Peripheral blood film. Romanowsky stain. 400×400 — 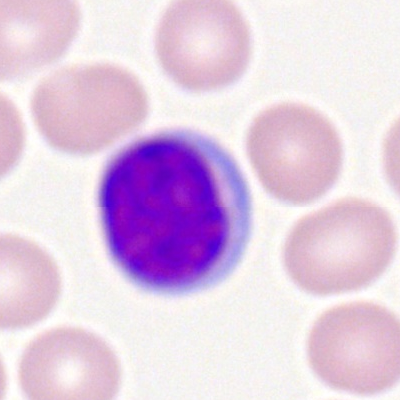
Classification = myeloblast.